Bone marrow aspirate smear: 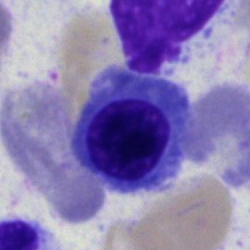Morphological class: erythroblast.